Cropped around one cell; bone marrow aspirate smear; Pappenheim-stained.
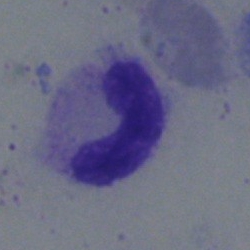Cell at the center identified as a band neutrophil.